Peripheral blood smear.
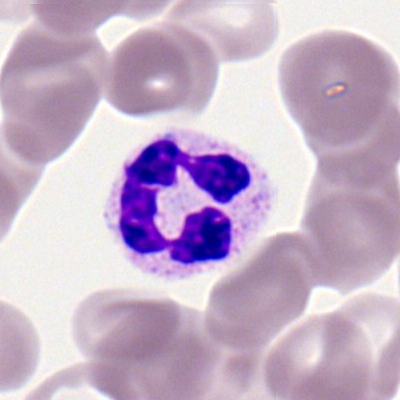
Showing a segmented neutrophil.